May-Grünwald-Giemsa stain; bone marrow aspirate smear; brightfield microscopy, 40× oil immersion
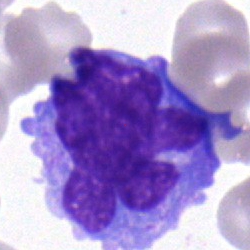 The cell shown is a monocyte.